Romanowsky-stained. Peripheral blood smear
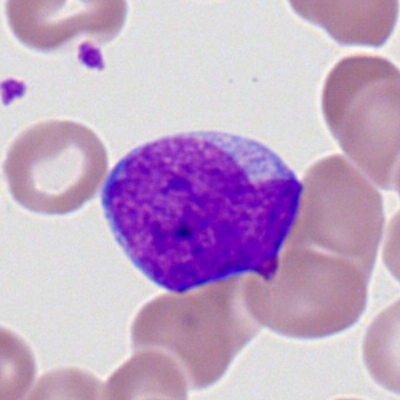 Cell: myeloblast.